Bone marrow aspirate smear
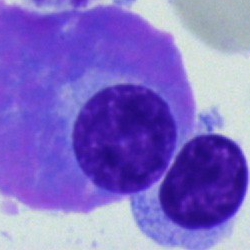 Morphological class — plasmacyte.